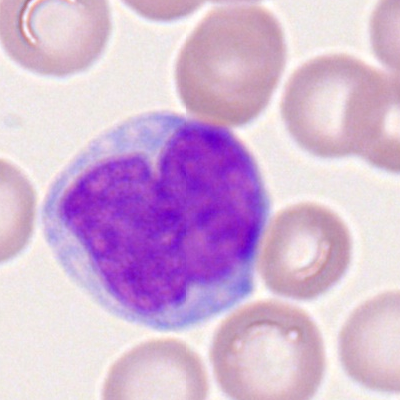

Impression — monocyte.